Field centered on one cell · bone marrow aspirate smear · MGG-stained — 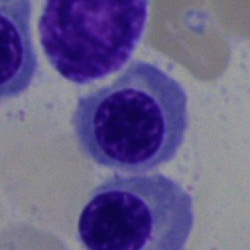
The cell is nucleated red blood cell.